Bone marrow smear
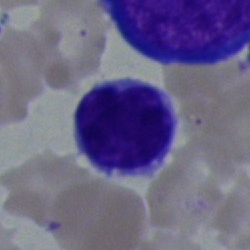 The cell shown is a lymphocyte.